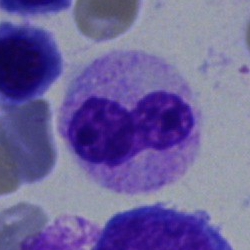 The cell is band neutrophil.